Bone marrow smear
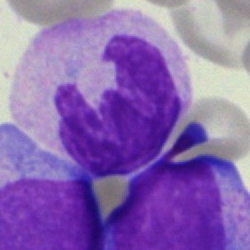
Showing a monocyte.